Bone marrow aspirate smear · May-Grünwald-Giemsa/Pappenheim stain
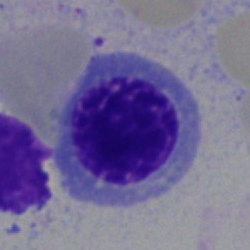Morphological class: normoblast.